May-Grünwald-Giemsa stain · bone marrow smear — 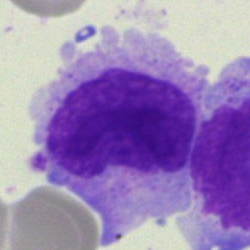

{"cell_type": "monocyte"}